Peripheral blood film; Romanowsky-type stain — 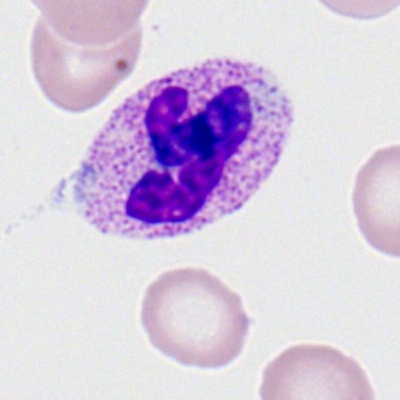

Cell at the center identified as a segmented neutrophil.